Bone marrow aspirate smear — 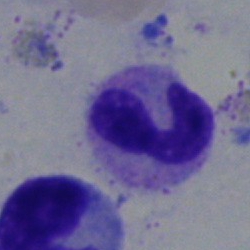Showing a segmented neutrophil.